Cropped around one cell. Bone marrow aspirate smear
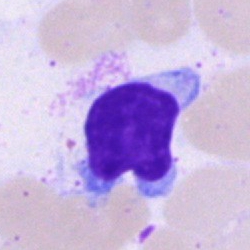Cell type = lymphocyte.